Bone marrow smear — 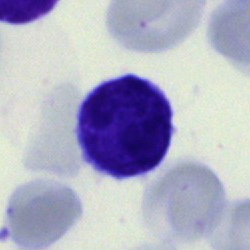Specimen: bone marrow aspirate smear.
Cell: lymphocyte.
Lineage: lymphoid.